Bone marrow aspirate smear:
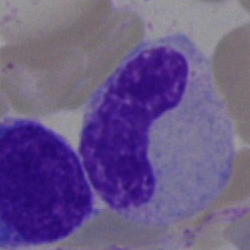Morphological class: band-form neutrophil.